Bone marrow aspirate smear; MGG-stained; 250×250 px — 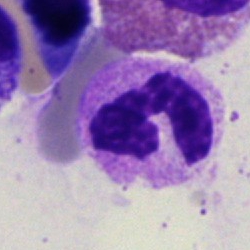

Morphology → polymorphonuclear neutrophil.